Bone marrow aspirate smear:
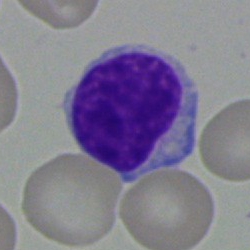
Specimen: bone marrow aspirate smear.
Cell: lymphocyte.
Lineage: lymphoid.